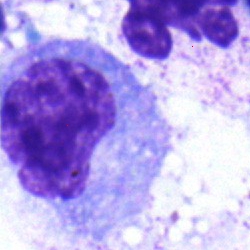

The cell shown is a monocyte.